Bone marrow smear; 40× objective, oil immersion: 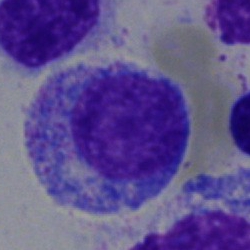Specimen: bone marrow aspirate smear.
Classification: promyelocyte.